Bone marrow aspirate smear.
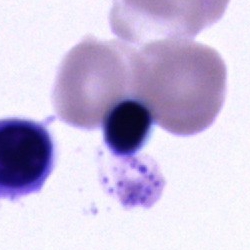 Specimen: bone marrow aspirate smear.
Morphological class: unidentifiable cell.